250×250; bone marrow aspirate smear:
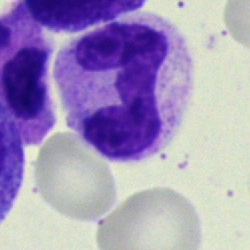Specimen: bone marrow aspirate smear.
Cell: segmented neutrophil.